Bone marrow smear
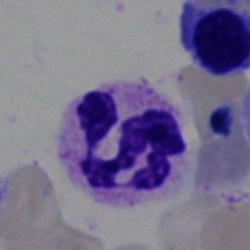

The cell shown is a segmented neutrophil.